40× oil immersion · cropped around one cell · bone marrow smear:
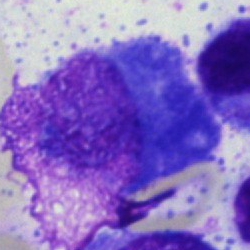An artifact.